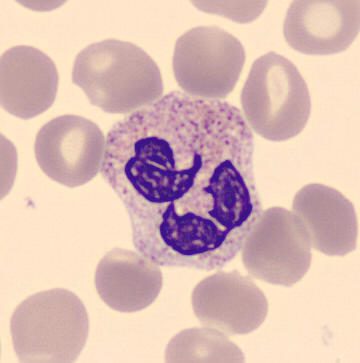
Cell = polymorphonuclear neutrophil.
Single-cell crop. May Grünwald-Giemsa stain. Peripheral blood film.